Bone marrow smear — 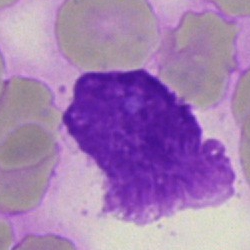

Morphological class: artifact.